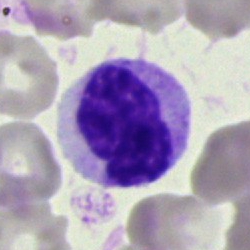Cell — unidentifiable cell.